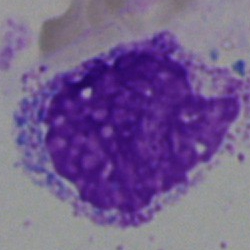

{"cell_type": "artifact"}